Bone marrow aspirate smear
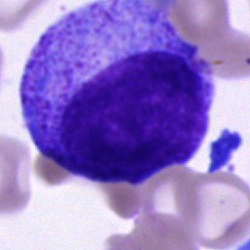
Morphology — progranulocyte.